Peripheral blood film. CellaVision DM96 digital cell image: 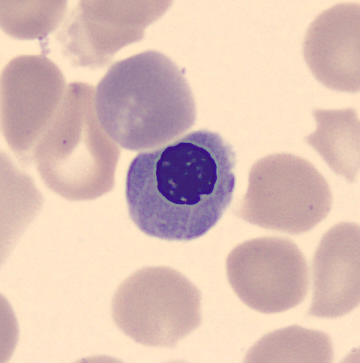Q: What is this?
A: A normoblast.